Bone marrow smear.
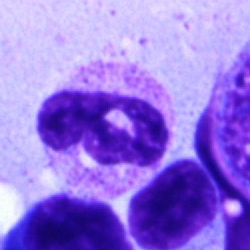 Q: Identify the cell.
A: Segmented neutrophil.